Bone marrow smear
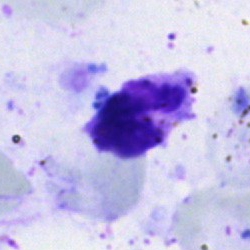

Q: What is shown here?
A: It is an artifact.